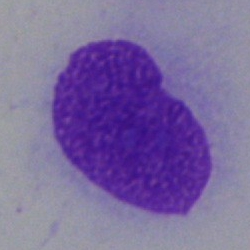
Cell at the center identified as an artefact.